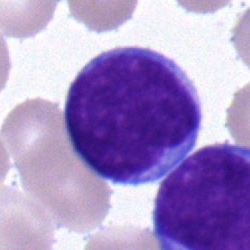Classification — blast.